Bone marrow aspirate smear · brightfield, 40× oil-immersion objective:
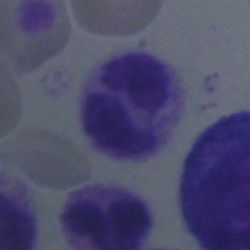

The morphological class is neutrophil (segmented).